Pappenheim-stained · bone marrow aspirate smear:
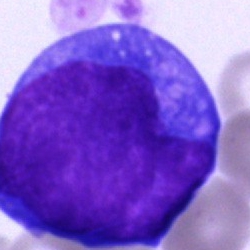 {"cell_type": "blast"}